Bone marrow smear.
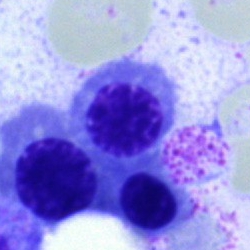
Showing a normoblast.